Bone marrow smear.
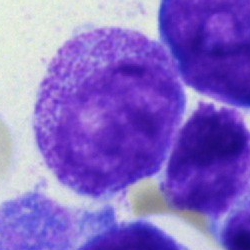

Showing a myelocyte.